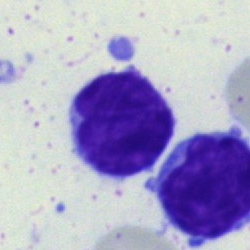
Classification = lymphocyte.